Pappenheim-stained; bone marrow aspirate smear:
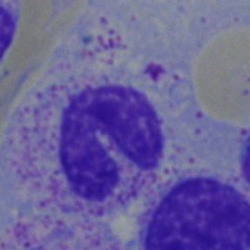
Q: Which cell type is shown here?
A: This is a stab cell.